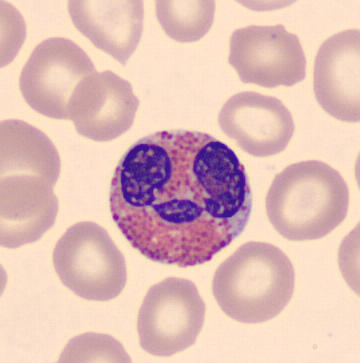

Specimen: peripheral blood smear.
Cell: eosinophilic granulocyte.
Acquisition: Single-cell crop.